Bone marrow aspirate smear — 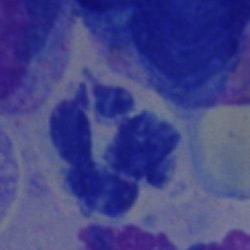 This is a segmented neutrophil.